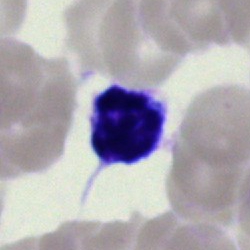
A lymphocyte.